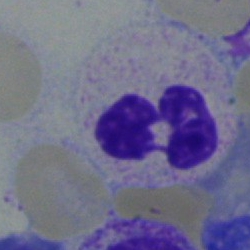Impression → segmented neutrophil.